Bone marrow smear — 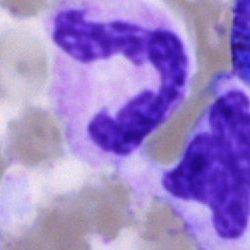
Morphology consistent with a neutrophil (segmented).